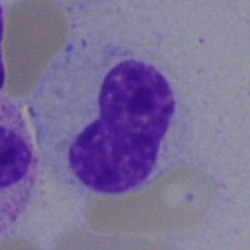
The morphological class is stab cell.